Single-cell crop. Bone marrow smear
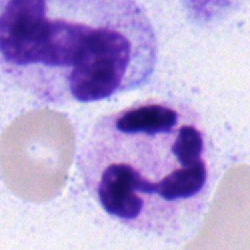 Specimen: bone marrow smear.
Cell: segmented neutrophil.
Lineage: myeloid.